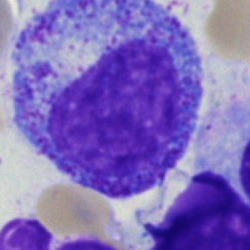

Specimen: bone marrow aspirate smear.
Morphological class: metamyelocyte.
Lineage: myeloid.